Peripheral blood film · 400 by 400 pixels — 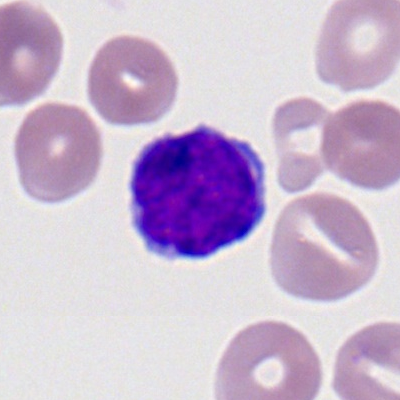

Q: What type of cell is this?
A: This is a typical lymphocyte.